Bone marrow aspirate smear — 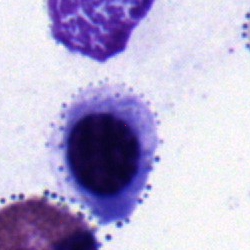

Classification: nucleated red blood cell.